Single-cell crop; bone marrow smear.
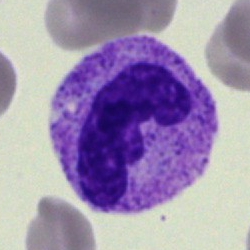 Specimen: bone marrow aspirate smear.
Morphological class: neutrophil (band).